Bone marrow aspirate smear: 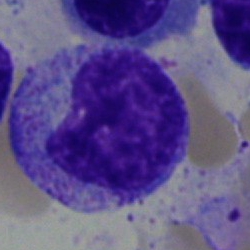 Cell — myelocyte.